Bone marrow aspirate smear — 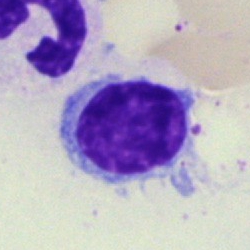
Cell type = lymphocyte.